Bone marrow aspirate smear; 40× oil immersion; May-Grünwald-Giemsa/Pappenheim stain — 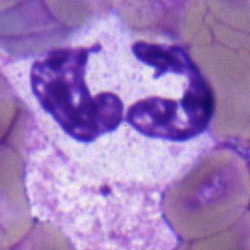 Q: What type of cell is this?
A: This is a neutrophil (segmented).